Bone marrow smear; brightfield, 40× oil-immersion objective; cell of interest centered in the field
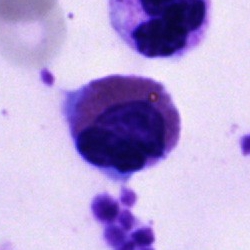 Cell: eosinophil.